400×400 px. Romanowsky stain. Peripheral blood film:
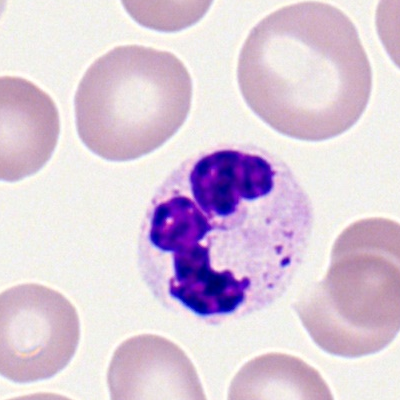Morphological class: polymorphonuclear neutrophil.